Pappenheim-stained · bone marrow smear.
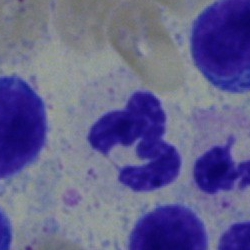 Specimen: bone marrow aspirate smear.
Cell type: neutrophil (segmented).